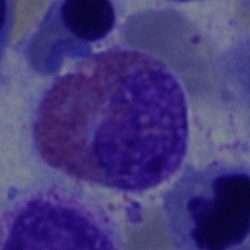

Cell at the center identified as an eosinophil.